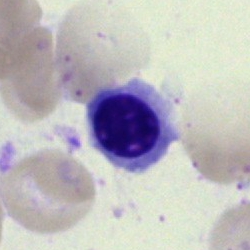

{"cell_type": "normoblast"}